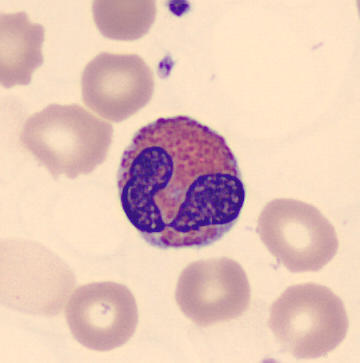
Peripheral blood smear.

Morphology consistent with an eosinophilic granulocyte.